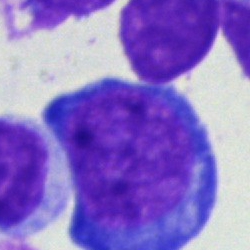

Cell type — proerythroblast.